Bone marrow aspirate smear · Pappenheim-stained · brightfield, 40× oil-immersion objective.
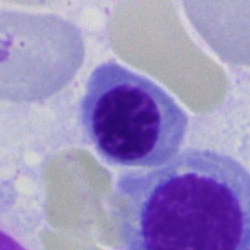

Cell type = nucleated red cell.